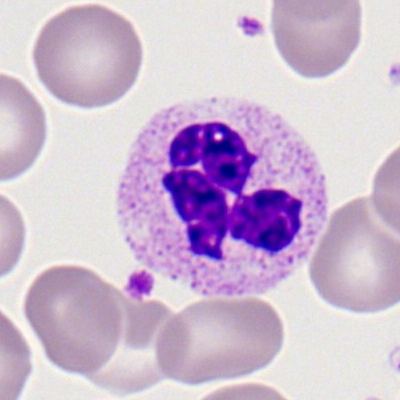

Specimen: peripheral blood smear.
Morphological class: neutrophil (segmented).
Lineage: myeloid.